Bone marrow aspirate smear — 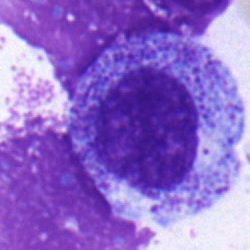

Specimen: bone marrow smear.
Cell type: myelocyte.
Lineage: myeloid.